Bone marrow smear. Image size 250×250
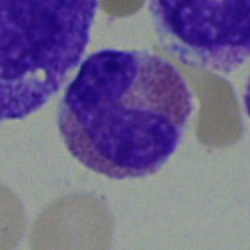Specimen: bone marrow smear.
Morphological class: eosinophil.
Lineage: myeloid.